40× objective, oil immersion · image size 250×250 · bone marrow aspirate smear.
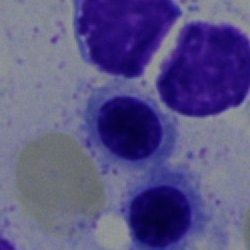
Q: What cell is this?
A: A nucleated red cell.